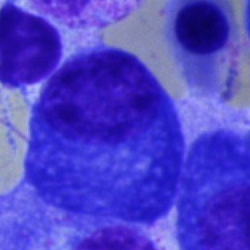

Morphological class: plasmacyte.